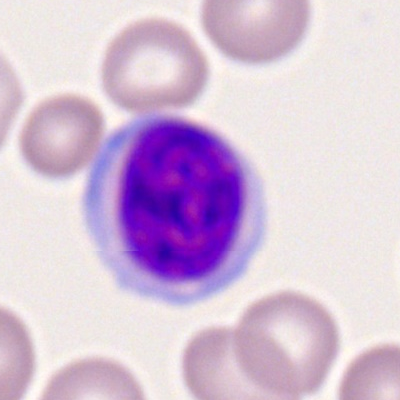

Q: What is shown here?
A: Typical lymphocyte.